Bone marrow aspirate smear; Pappenheim-stained; field centered on one cell: 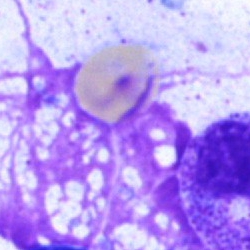
Artefact.